Bone marrow aspirate smear. MGG-stained.
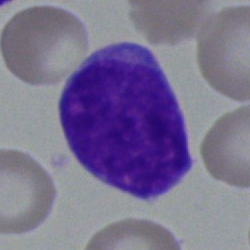 Morphological class — blast.